250×250 px. Bone marrow smear:
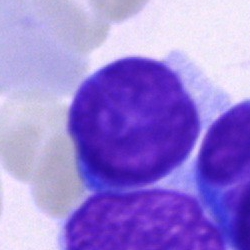
Q: What type of cell is this?
A: This is a blast.